Cropped around one cell. Bone marrow aspirate smear — 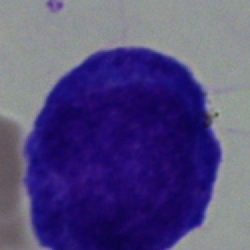 Classification: progranulocyte.